Bone marrow smear: 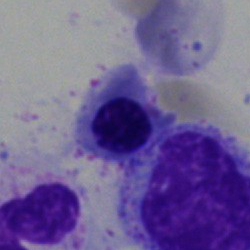
Q: Which cell type is shown here?
A: A normoblast.